Bone marrow aspirate smear
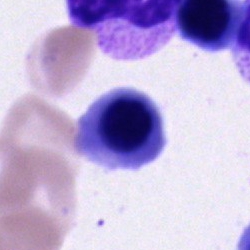
The cell is nucleated red cell.